Field centered on one cell. Bone marrow aspirate smear:
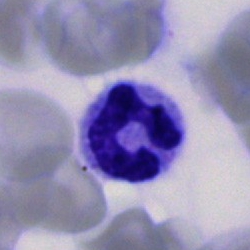Q: Which cell type is shown here?
A: A neutrophil (segmented).